Bone marrow smear:
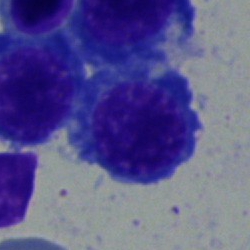 Specimen: bone marrow aspirate smear.
Morphological class: normoblast.